250×250. Bone marrow smear.
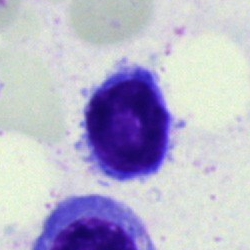 Q: What cell is this?
A: A lymphocyte.